Field centered on one cell; bone marrow smear; May-Grünwald-Giemsa stain:
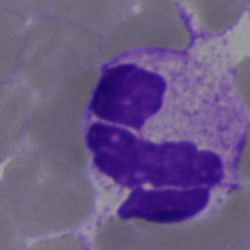Q: What type of cell is this?
A: It is a polymorphonuclear neutrophil.